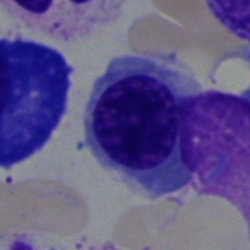 Cell = normoblast.